Bone marrow aspirate smear; MGG-stained; 40× oil immersion
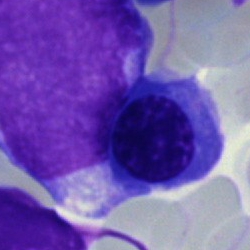 Nucleated red blood cell.